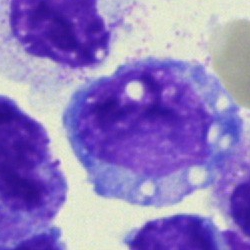

A blast.